Bone marrow aspirate smear:
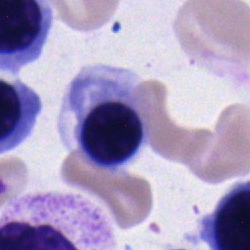 Q: What is the morphological classification of this cell?
A: It is a nucleated red blood cell.